Peripheral blood smear:
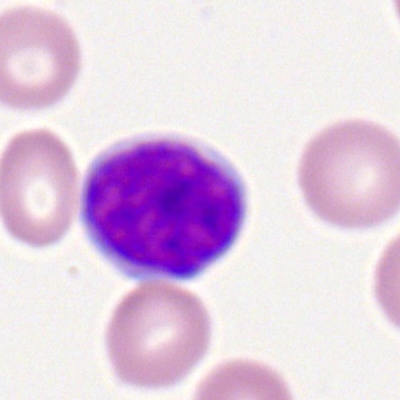 Specimen: peripheral blood film.
Classification: lymphocyte.